Bone marrow aspirate smear:
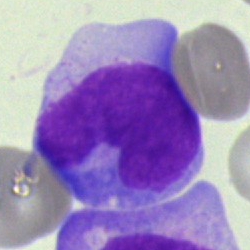 Classification — blast.